Bone marrow smear. Brightfield, 40× oil-immersion objective. May-Grünwald-Giemsa stain: 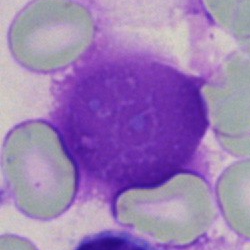 Specimen: bone marrow aspirate smear.
Morphological class: artefact.